May-Grünwald-Giemsa stain; bone marrow smear; image size 250×250:
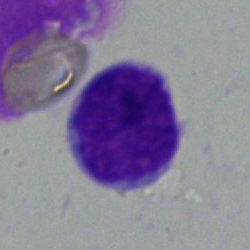The cell is lymphocyte.